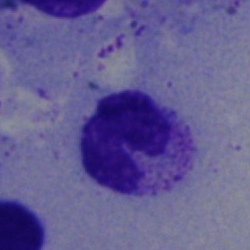
The morphological class is segmented neutrophil.